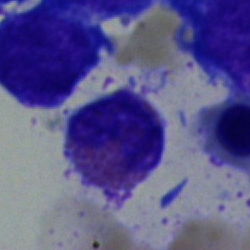

Q: What is shown here?
A: Eosinophilic granulocyte.